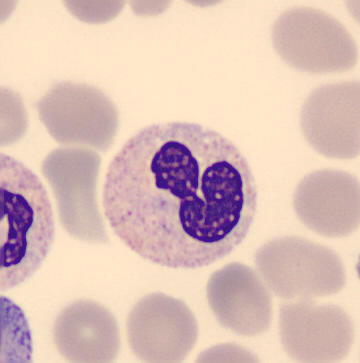

Preparation: Image size 360×363. Automated cell imaging (CellaVision DM96). Peripheral blood smear. Cell type: band-form neutrophil.